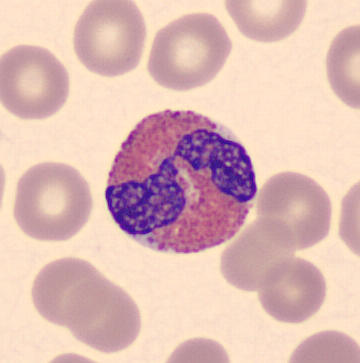

Morphological class: eosinophilic granulocyte. Acquisition: MGG-stained; imaged on a CellaVision DM96 analyser; peripheral blood film.